Pappenheim-stained; bone marrow aspirate smear; cropped around one cell: 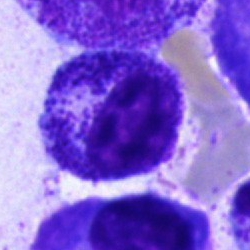
Q: What cell is this?
A: A myelocyte.